Cell of interest centered in the field · bone marrow aspirate smear: 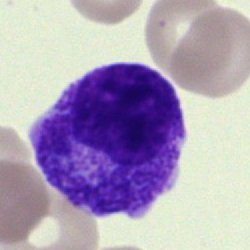Cell = myelocyte.